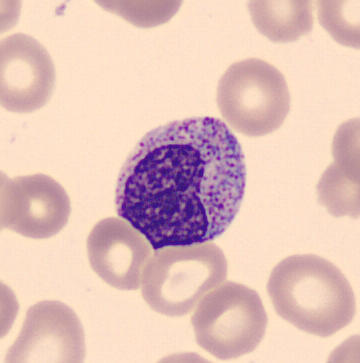
This is a metamyelocyte.
Peripheral blood smear.